Bone marrow smear; 40× oil immersion: 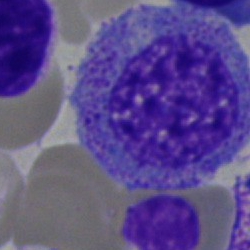

Morphology consistent with a myelocyte.